Bone marrow smear:
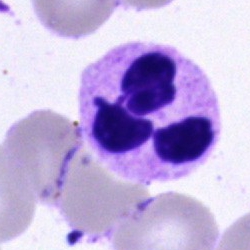Classification = polymorphonuclear neutrophil.